Bone marrow aspirate smear.
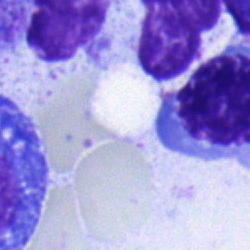

Morphology consistent with a nucleated red cell.